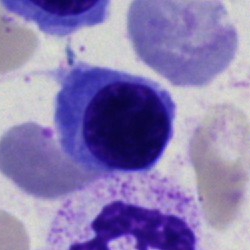 Cell type: erythroblast.